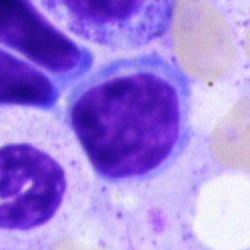 Q: What is the morphological classification of this cell?
A: This is a lymphocyte.